Bone marrow smear: 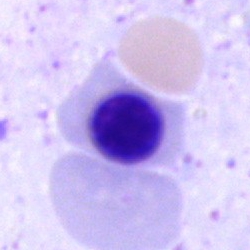 Cell type — nucleated red blood cell.